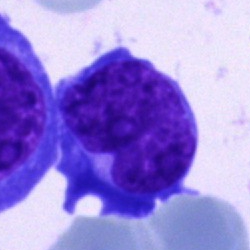
Morphology — blast.